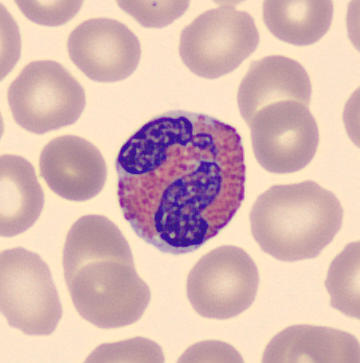 Morphological class = eosinophil.